Bone marrow smear. 250 by 250 pixels — 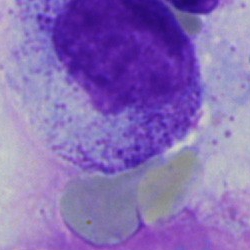Morphology — progranulocyte.